Bone marrow smear: 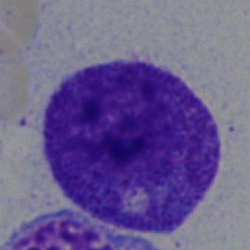Showing a progranulocyte.